Bone marrow aspirate smear — 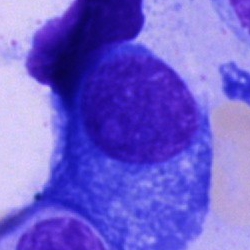

Plasmacyte.